Bone marrow aspirate smear; brightfield microscopy, 40× oil immersion: 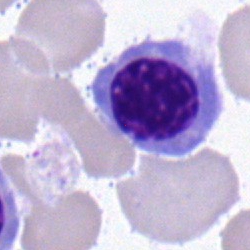 Q: What is shown here?
A: It is a normoblast.